Bone marrow smear.
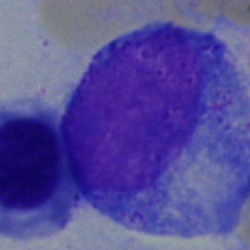 Classification — progranulocyte.